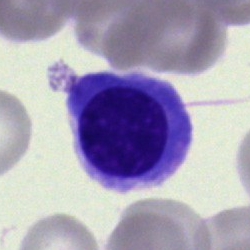Classification = nucleated red blood cell.